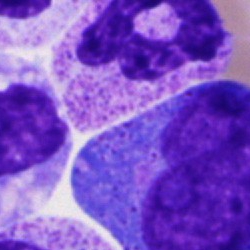 The cell is promyelocyte.